Bone marrow smear: 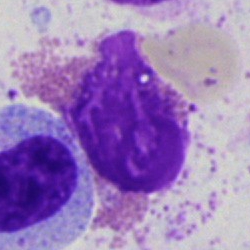
Q: What is shown here?
A: This is an artifact.